Bone marrow smear
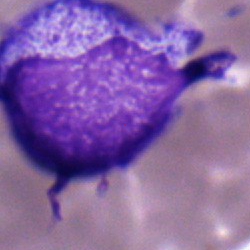 Specimen: bone marrow smear.
Classification: myelocyte.
Lineage: myeloid.